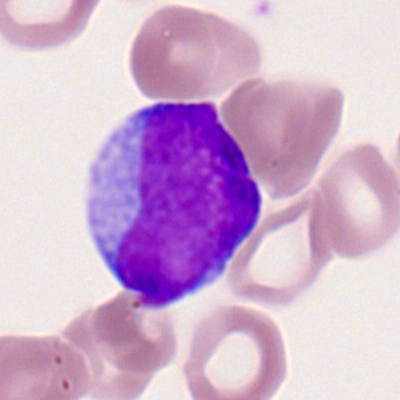

Specimen: peripheral blood smear.
Morphological class: myeloid blast.